Bone marrow aspirate smear · Pappenheim-stained
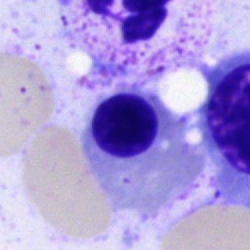

Nucleated red cell.